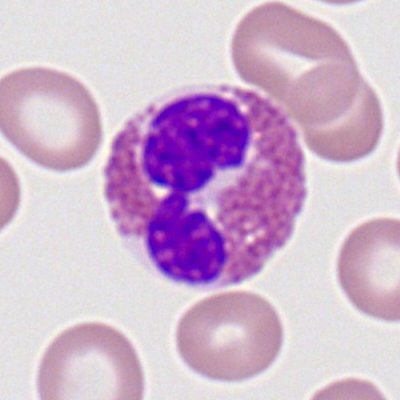 Single-cell crop from a peripheral blood smear: eosinophilic granulocyte.